Bone marrow smear: 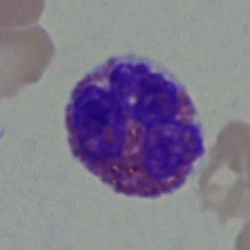 Eosinophil.